250×250 · bone marrow smear — 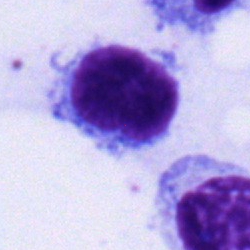
Morphology consistent with a lymphocyte.